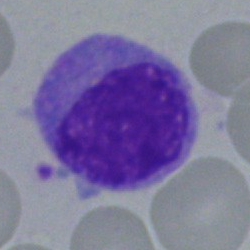 Monocyte.